40× objective, oil immersion; bone marrow aspirate smear.
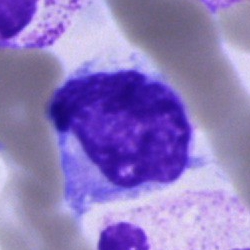
Cell type — unidentifiable cell.